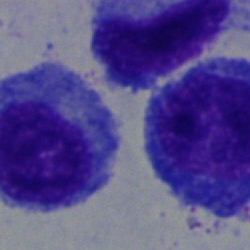

A progranulocyte.